Pappenheim-stained · bone marrow aspirate smear · cropped around one cell
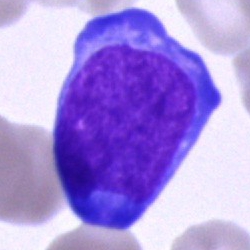

Blast.